Brightfield, 40× oil-immersion objective. Cell of interest centered in the field. Bone marrow aspirate smear
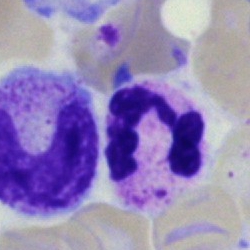

Morphology consistent with a polymorphonuclear neutrophil.